Bone marrow smear:
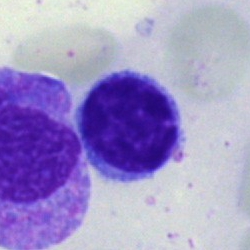Specimen: bone marrow smear.
Cell: lymphocyte.